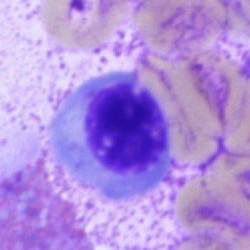
Nucleated red cell.